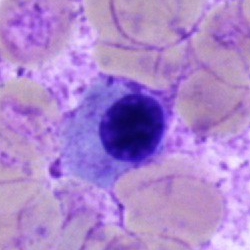
Showing a nucleated red cell.